40× oil immersion · cropped around one cell · bone marrow smear.
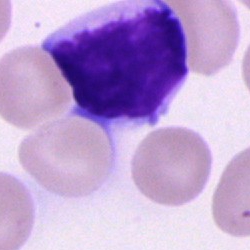Specimen: bone marrow smear.
Morphological class: lymphocyte.
Lineage: lymphoid.